Bone marrow aspirate smear.
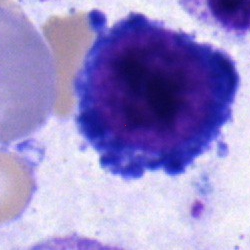

The cell shown is a proerythroblast.